400 by 400 pixels · peripheral blood smear · cell of interest centered in the field — 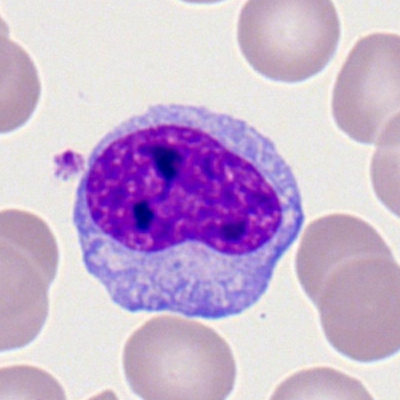

Morphology — lymphocyte.